Cell of interest centered in the field · bone marrow aspirate smear.
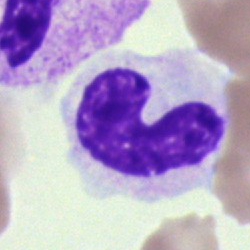

Showing a stab cell.